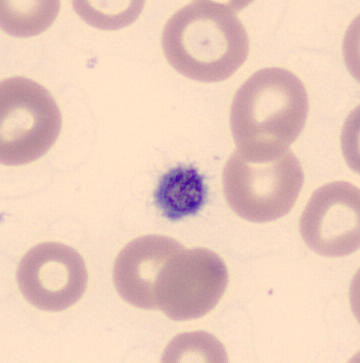 Morphology — platelet. Preparation: Peripheral blood smear · 360×363 px · CellaVision DM96.